Cell of interest centered in the field. Bone marrow smear.
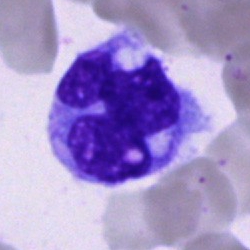 A monocyte.